Field centered on one cell · bone marrow smear · 250×250 px.
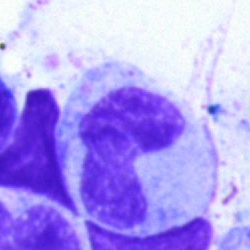

Specimen: bone marrow aspirate smear.
Cell: stab cell.